Peripheral blood smear; 360 by 363 pixels
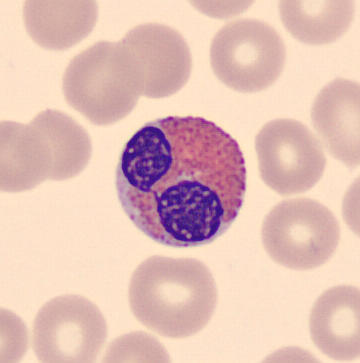
Showing an eosinophilic granulocyte.